Bone marrow aspirate smear
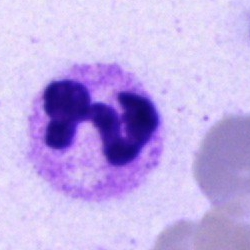
Q: Identify the cell.
A: It is a segmented neutrophil.